Peripheral blood film.
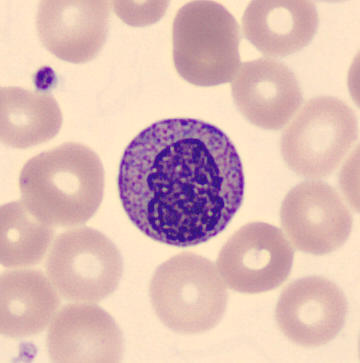
Specimen: peripheral blood smear.
Cell: metamyelocyte.
Lineage: myeloid.